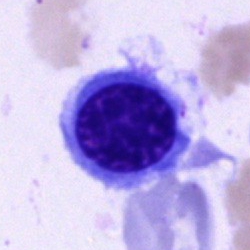

Q: What cell is this?
A: This is a nucleated red blood cell.